250 by 250 pixels · bone marrow smear · cropped around one cell.
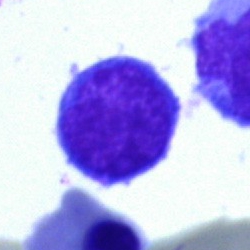
Morphology → blast.